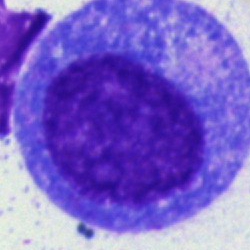Specimen: bone marrow smear.
Classification: promyelocyte.
Lineage: myeloid.